Peripheral blood smear; brightfield, 100× oil-immersion objective; cell of interest centered in the field: 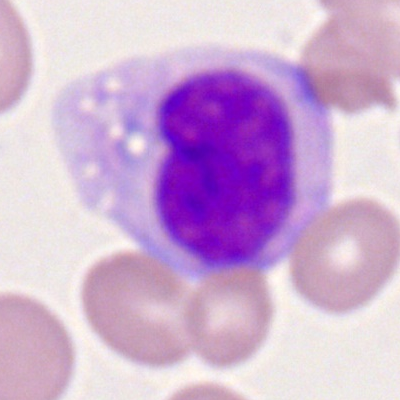
This is a monocyte.